Bone marrow aspirate smear: 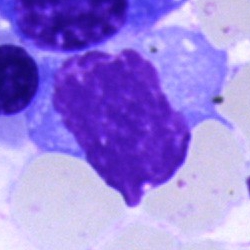Impression — artifact.